Bone marrow aspirate smear; cropped around one cell.
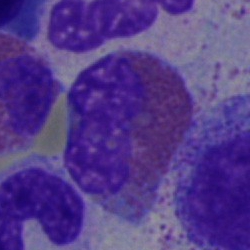

Eosinophil.